Bone marrow smear.
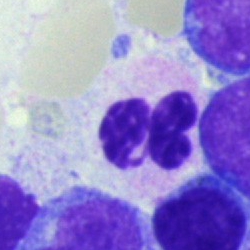
Q: Which cell type is shown here?
A: Segmented neutrophil.